Bone marrow smear
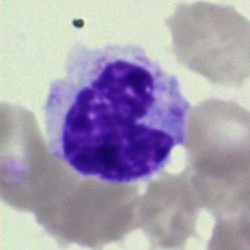 Specimen: bone marrow aspirate smear.
Cell: unidentifiable cell.